Brightfield microscopy, 40× oil immersion; bone marrow aspirate smear — 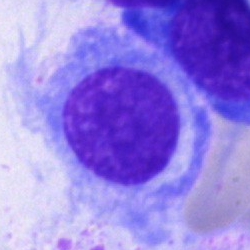
Q: Which cell type is shown here?
A: Plasma cell.